Bone marrow smear; 250×250 px; cell of interest centered in the field: 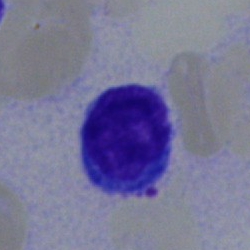Morphology → lymphocyte.